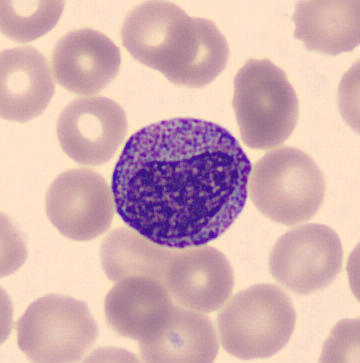
Classification — myelocyte.

Preparation: Peripheral blood smear.